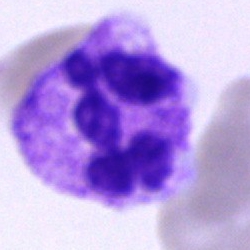

The cell shown is a polymorphonuclear neutrophil.